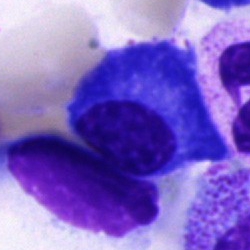 {"cell_type": "plasmacyte"}